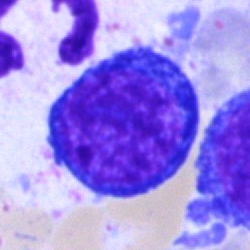
Bone marrow smear showing a nucleated red blood cell.